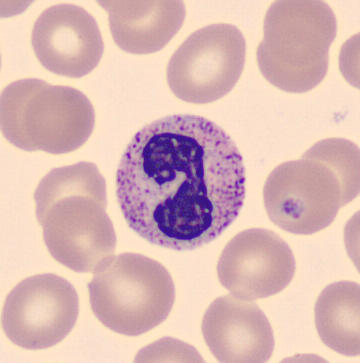

Classification — neutrophil (band).